Bone marrow aspirate smear — 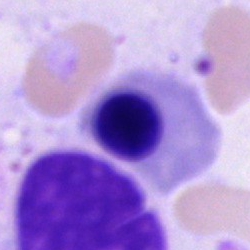
Cell type = nucleated red blood cell.